Peripheral blood film:
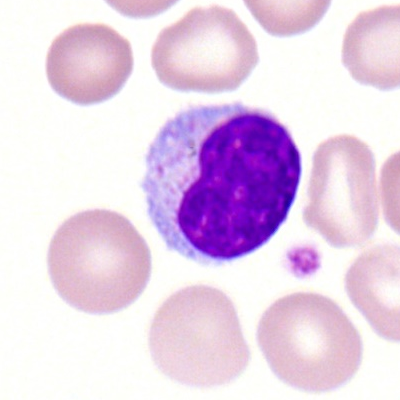 Impression — typical lymphocyte.